Bone marrow aspirate smear: 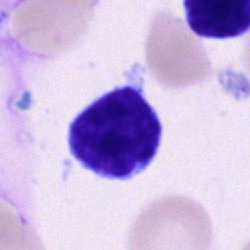Q: What cell is this?
A: It is a lymphocyte.